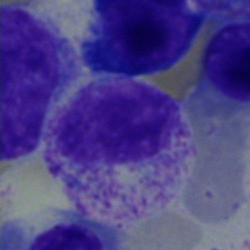Morphological class: myelocyte.